Bone marrow aspirate smear.
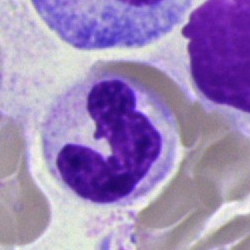Impression — neutrophil (band).